Bone marrow aspirate smear:
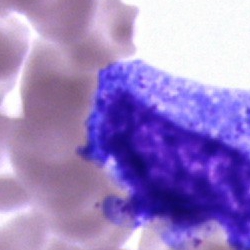 Morphological class = progranulocyte.